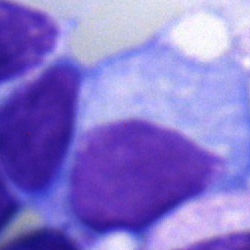 Specimen: bone marrow aspirate smear.
Morphological class: plasmacyte.